Bone marrow smear
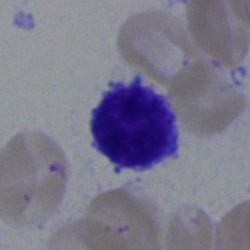The cell shown is a lymphocyte.